Bone marrow smear
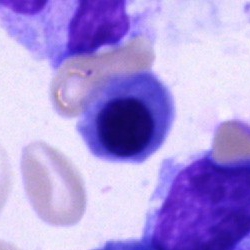Classification = normoblast.